Bone marrow aspirate smear.
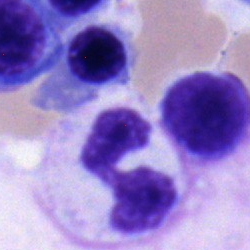

Cell type = polymorphonuclear neutrophil.